400 by 400 pixels · peripheral blood film
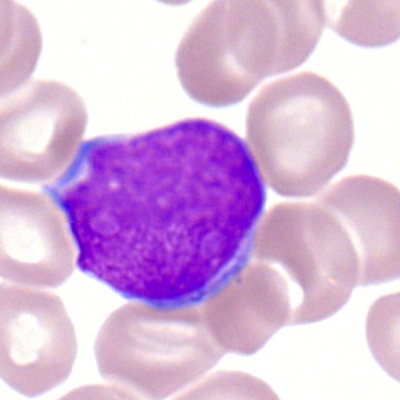 The cell shown is a myeloblast.